CellaVision DM96 digital cell image; 360×363 px; peripheral blood smear:
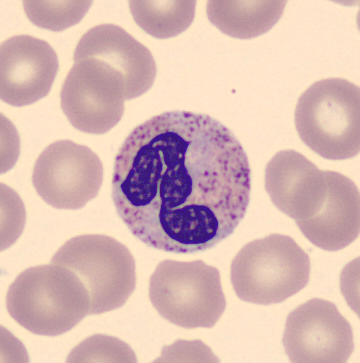Morphological class: neutrophil (segmented).